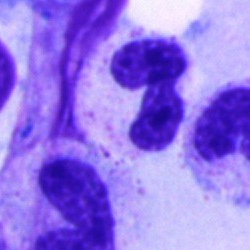Impression → neutrophil (segmented).